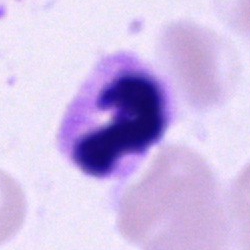
Cell: polymorphonuclear neutrophil.